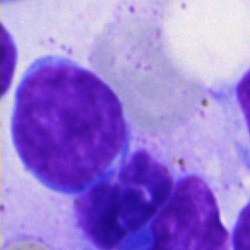 Q: Which cell type is shown here?
A: It is a lymphocyte.